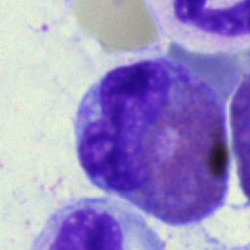Q: Identify the cell.
A: This is an eosinophil.